Bone marrow aspirate smear — 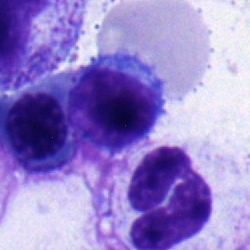
A polymorphonuclear neutrophil.